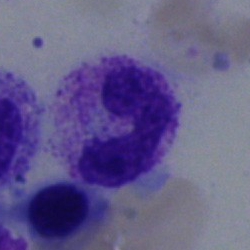 Cell type — band neutrophil.